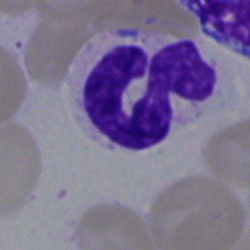 Single-cell crop from a bone marrow smear: polymorphonuclear neutrophil.